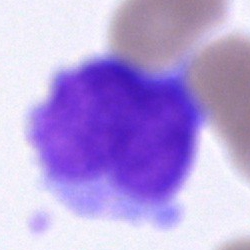 Q: Identify the cell.
A: This is a blast.